Bone marrow smear. Brightfield microscopy, 40× oil immersion — 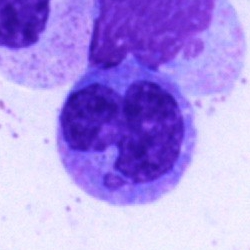The cell shown is a monocyte.